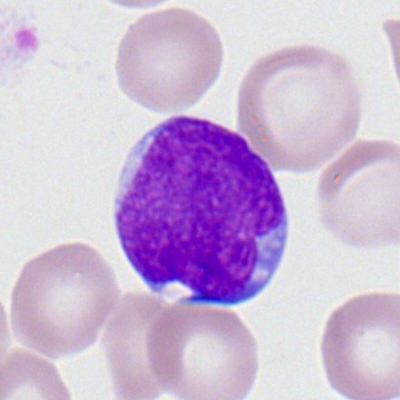
Q: What is the morphological classification of this cell?
A: This is a myeloid blast.